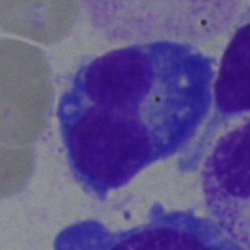
{"cell_type": "plasmacyte"}